CellaVision DM96 digital cell image; peripheral blood film — 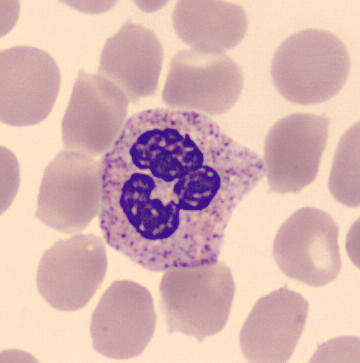 Specimen: peripheral blood film.
Cell: neutrophil (segmented).